Bone marrow aspirate smear; 250×250 px
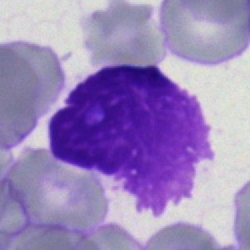

The cell shown is an artefact.